Bone marrow aspirate smear:
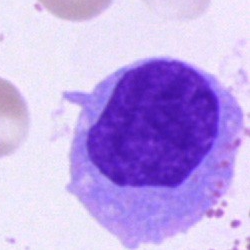
Specimen: bone marrow aspirate smear.
Cell type: unidentifiable cell.